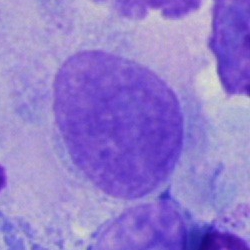

An artefact.